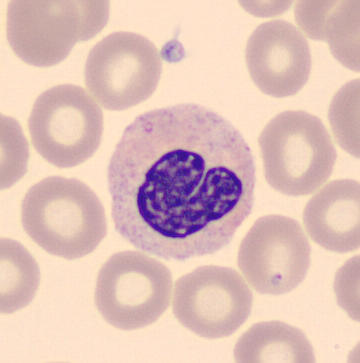 {"cell_type": "neutrophil (band)", "lineage": "myeloid"}